Bone marrow aspirate smear — 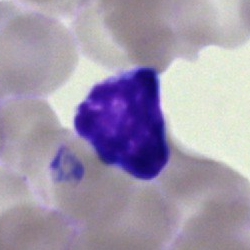
Specimen: bone marrow smear.
Cell type: lymphocyte.
Lineage: lymphoid.